Bone marrow aspirate smear: 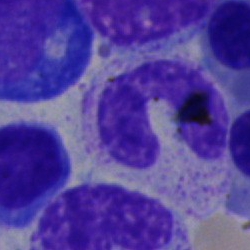
Morphology consistent with a band neutrophil.